May-Grünwald-Giemsa stain · 250 by 250 pixels · bone marrow smear — 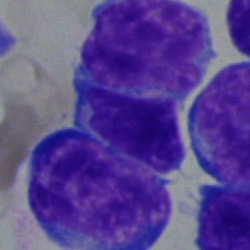

Specimen: bone marrow smear.
Cell: lymphocyte.